Bone marrow aspirate smear:
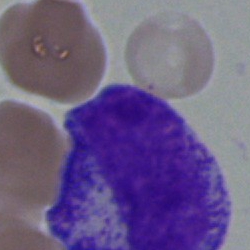

Myelocyte.